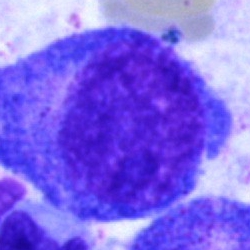Impression — progranulocyte.